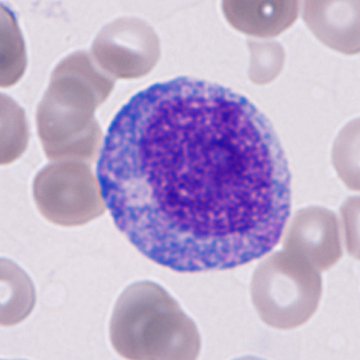 Image: Peripheral blood film; May-Grünwald-Giemsa-stained; 360×360 px.
Immature granulocyte.